Bone marrow aspirate smear: 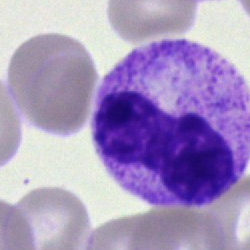 Classification: stab cell.